Bone marrow aspirate smear — 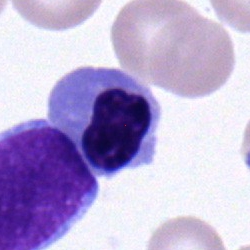
{"cell_type": "nucleated red blood cell"}